Bone marrow aspirate smear:
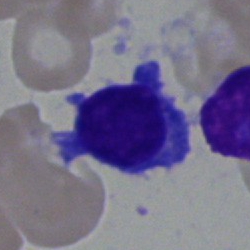 Classification — plasma cell.